Brightfield microscopy, 40× oil immersion; bone marrow smear; cell of interest centered in the field: 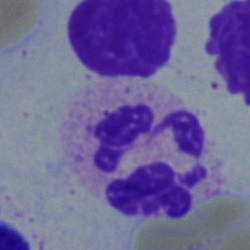Cell: polymorphonuclear neutrophil.